Bone marrow aspirate smear
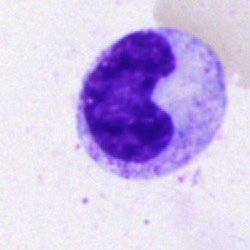 Cell = metamyelocyte.